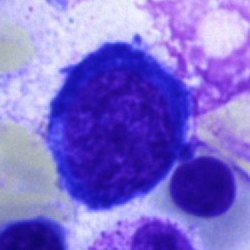
Impression — nucleated red blood cell.